Bone marrow smear
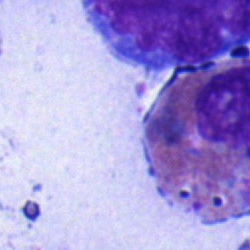

Q: What type of cell is this?
A: Eosinophil.